250×250 px · bone marrow aspirate smear — 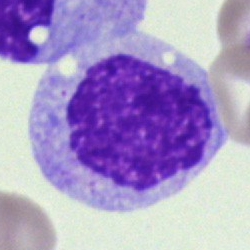 {"cell_type": "myelocyte", "lineage": "myeloid"}